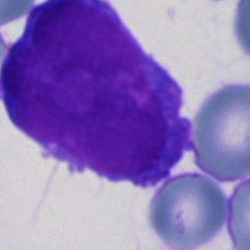 Blast cell.